Bone marrow smear
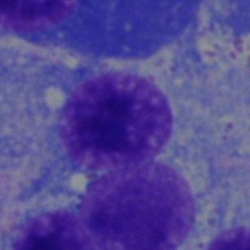

Classification: plasmacyte.